Bone marrow smear.
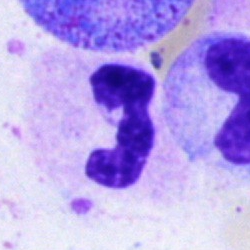Q: What is shown here?
A: It is a segmented neutrophil.